Peripheral blood film:
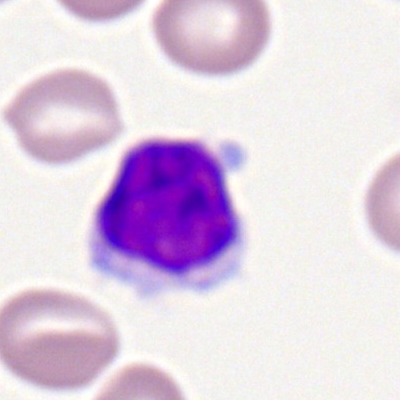Morphology consistent with a lymphocyte.